Bone marrow aspirate smear.
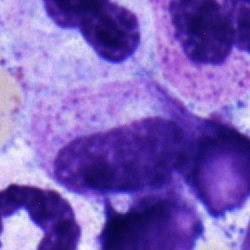
Q: Identify the cell.
A: It is a myelocyte.